Pappenheim-stained · bone marrow aspirate smear.
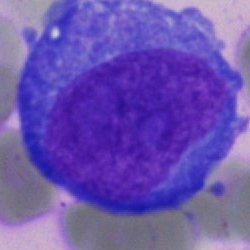Classification — blast.